40× objective, oil immersion. Bone marrow aspirate smear. Pappenheim-stained:
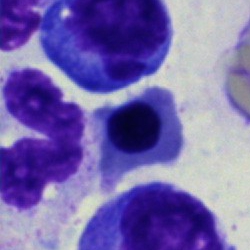 Morphology — normoblast.